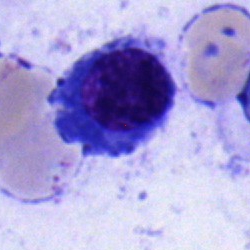

Q: What is the morphological classification of this cell?
A: It is a plasma cell.